Bone marrow smear: 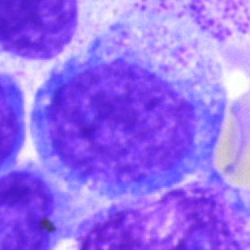

Morphology consistent with a promyelocyte.